400 by 400 pixels · 100× objective, oil immersion · peripheral blood film:
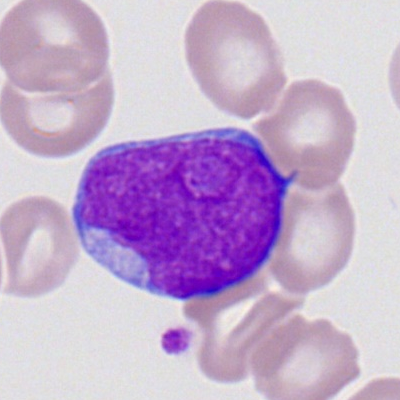Morphological class: myeloid blast.